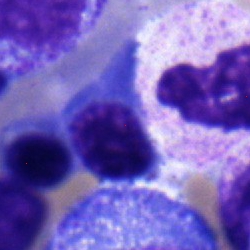
Bone marrow smear showing an erythroblast.